Bone marrow smear.
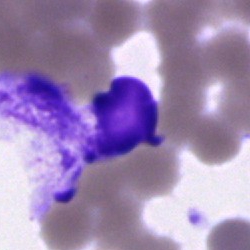
Cell — artifact.